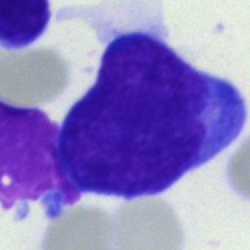A blast.